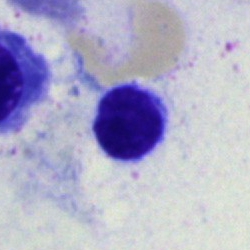The classification is nucleated red blood cell.